360×363 px. Peripheral blood film. Automated cell imaging (CellaVision DM96) — 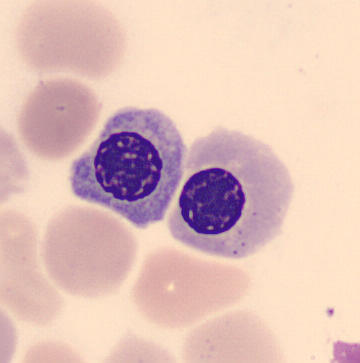 Q: What is the morphological classification of this cell?
A: A normoblast.